Bone marrow smear: 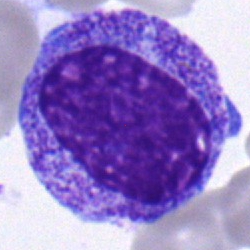
Q: What cell is this?
A: It is a progranulocyte.